Bone marrow aspirate smear:
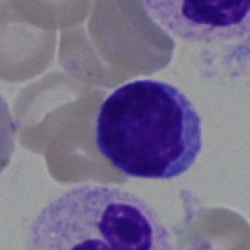
Cell type: lymphocyte.